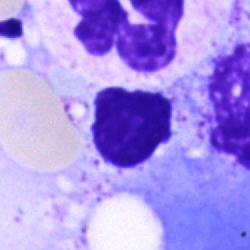 Q: What is shown here?
A: This is an artefact.